Cropped around one cell; bone marrow aspirate smear
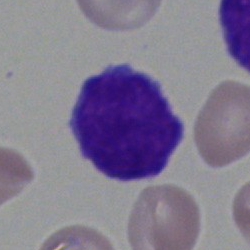
Specimen: bone marrow smear.
Cell: lymphocyte.
Lineage: lymphoid.